MGG-stained · bone marrow aspirate smear · 40× oil immersion — 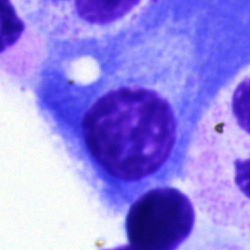

The morphological class is plasmacyte.